Brightfield, 40× oil-immersion objective; May-Grünwald-Giemsa/Pappenheim stain; bone marrow aspirate smear:
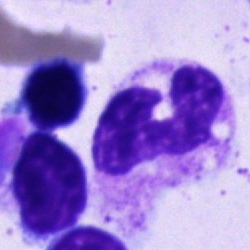 Classification = polymorphonuclear neutrophil.